Brightfield microscopy, 40× oil immersion · bone marrow aspirate smear — 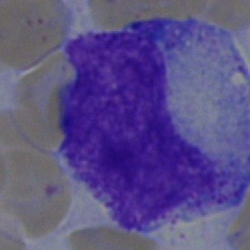
{"cell_type": "promyelocyte"}